Bone marrow aspirate smear: 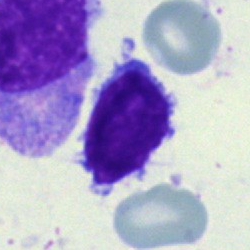
A normoblast.